Bone marrow smear; May-Grünwald-Giemsa stain — 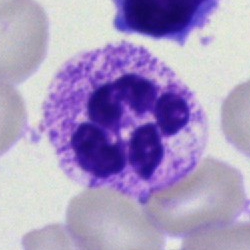

Q: Which cell type is shown here?
A: A neutrophil (segmented).